Bone marrow aspirate smear · May-Grünwald-Giemsa/Pappenheim stain: 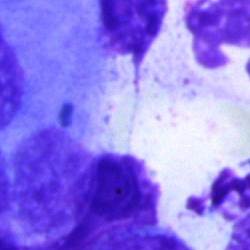

Q: What is shown here?
A: An artifact.